Bone marrow smear — 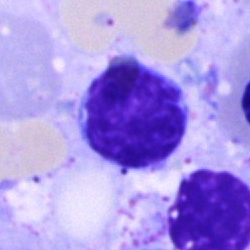

Q: What cell is this?
A: A lymphocyte.